Bone marrow aspirate smear. 250×250 px. 40× oil immersion:
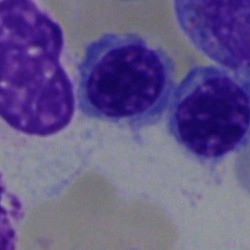 The cell shown is a normoblast.